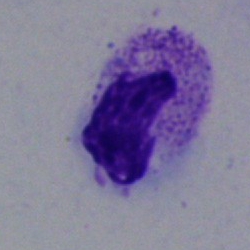 The cell is segmented neutrophil.